Bone marrow smear — 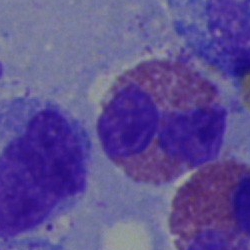This is an eosinophil.